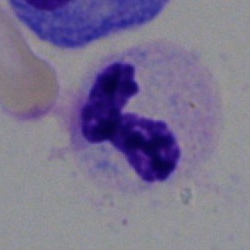 Specimen: bone marrow aspirate smear.
Morphological class: segmented neutrophil.